Bone marrow aspirate smear.
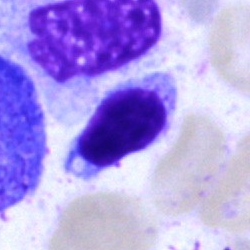Cell at the center identified as a lymphocyte.